Single-cell crop. 250×250 px. Bone marrow smear — 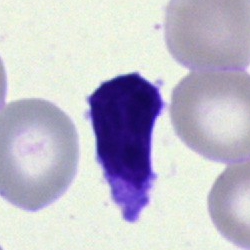 Cell at the center identified as a lymphocyte.